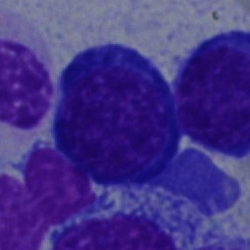
Q: What is the morphological classification of this cell?
A: This is a proerythroblast.